Bone marrow aspirate smear
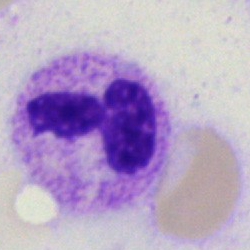Specimen: bone marrow aspirate smear.
Cell: neutrophil (segmented).